Bone marrow aspirate smear · brightfield, 40× oil-immersion objective · image size 250×250
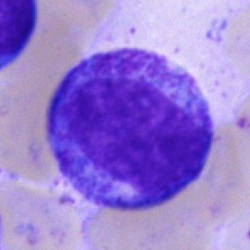
Specimen: bone marrow aspirate smear.
Cell type: progranulocyte.